Bone marrow aspirate smear.
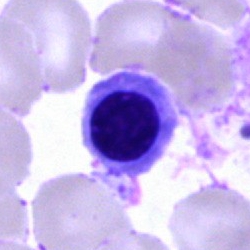Q: What cell is this?
A: Erythroblast.